Peripheral blood smear. Cell of interest centered in the field:
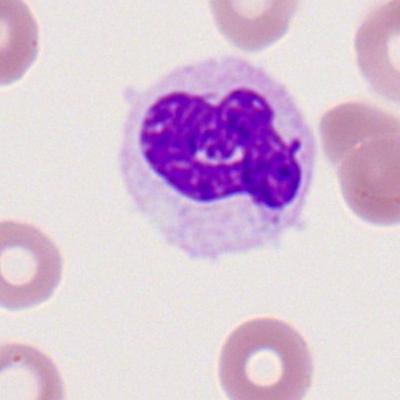 Specimen: peripheral blood smear.
Morphological class: neutrophil (segmented).
Lineage: myeloid.